Bone marrow smear.
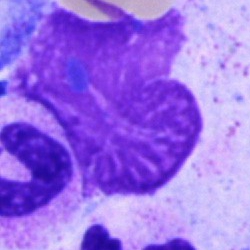 Q: What is shown here?
A: This is an artefact.